Bone marrow aspirate smear · May-Grünwald-Giemsa/Pappenheim stain: 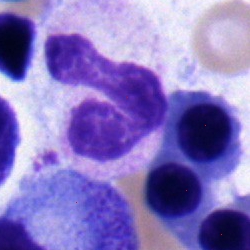 Morphology — nucleated red cell.